Bone marrow aspirate smear
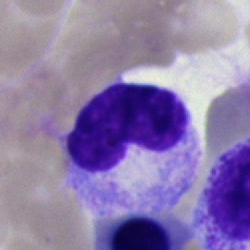 Classification = neutrophil (band).